Bone marrow aspirate smear:
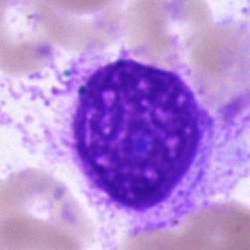The cell is artefact.